Bone marrow aspirate smear
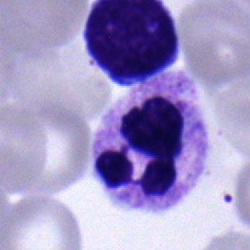Morphology consistent with a segmented neutrophil.